Image size 400×400; cropped around one cell; peripheral blood smear — 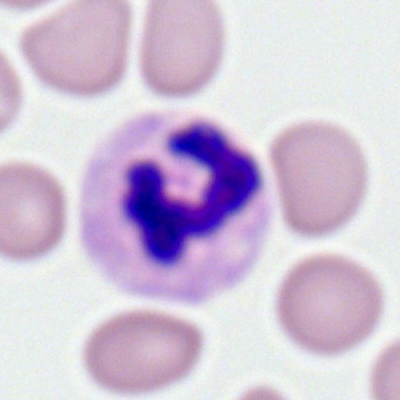Morphological class — neutrophil (segmented).